Bone marrow aspirate smear — 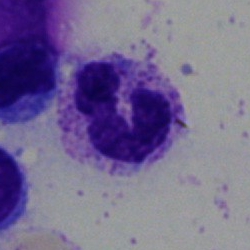 {"cell_type": "segmented neutrophil", "lineage": "myeloid"}